250×250 px · bone marrow smear
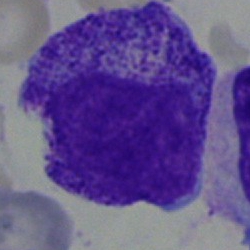

This is a progranulocyte.